Image size 250×250. Cell of interest centered in the field. Bone marrow aspirate smear.
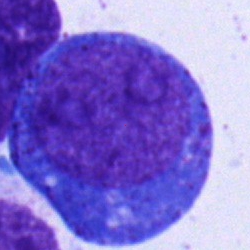
Cell at the center identified as a promyelocyte.